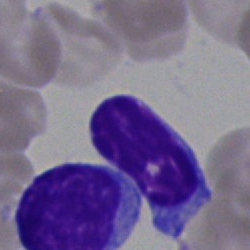 Bone marrow smear showing a lymphocyte.